Bone marrow smear:
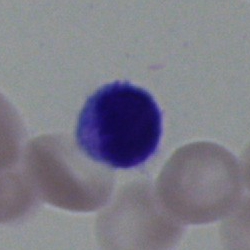Specimen: bone marrow aspirate smear.
Morphological class: lymphocyte.